Bone marrow smear · May-Grünwald-Giemsa/Pappenheim stain:
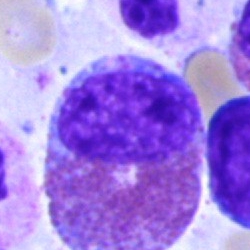

Cell type — eosinophilic granulocyte.